Bone marrow aspirate smear — 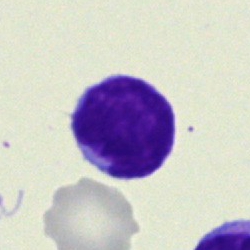
This is a lymphocyte.